Bone marrow smear:
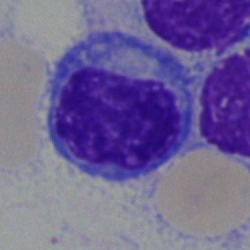

{"cell_type": "plasmacyte", "lineage": "lymphoid"}